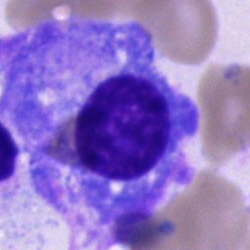
A plasmacyte on a bone marrow smear.